Peripheral blood film
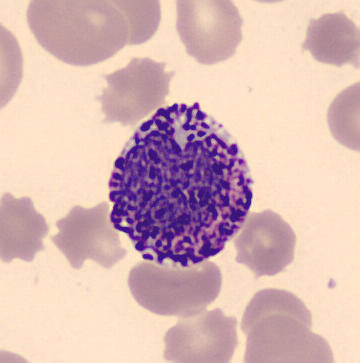

Cell at the center identified as a basophilic granulocyte.